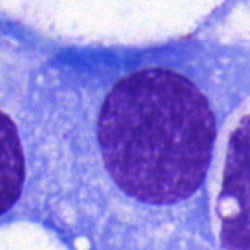 The morphological class is plasmacyte.